Bone marrow aspirate smear: 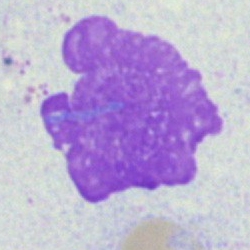
An artefact.